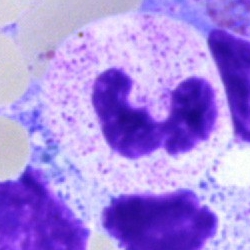 {"cell_type": "polymorphonuclear neutrophil"}